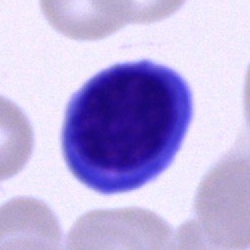 Q: What is shown here?
A: It is an artefact.